Peripheral blood film · cell of interest centered in the field — 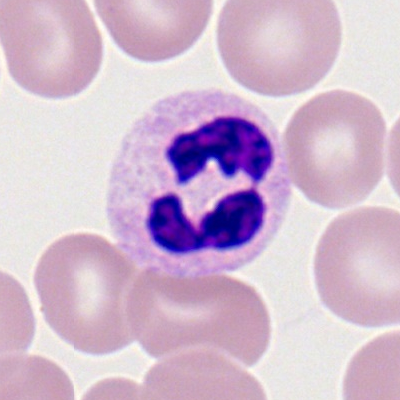Specimen: peripheral blood smear.
Classification: polymorphonuclear neutrophil.